Bone marrow aspirate smear: 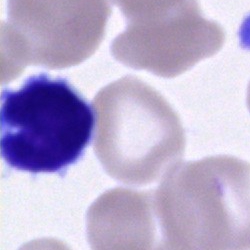 Impression — lymphocyte.